Bone marrow smear; brightfield microscopy, 40× oil immersion: 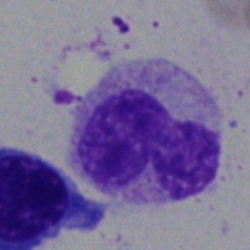

Showing a stab cell.